Bone marrow aspirate smear:
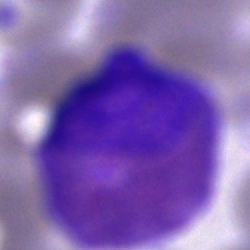
Q: What type of cell is this?
A: An eosinophil.